Bone marrow smear · 40× oil immersion: 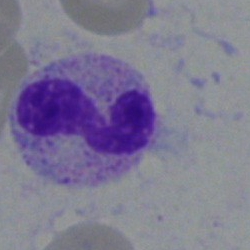
Morphology consistent with a band-form neutrophil.